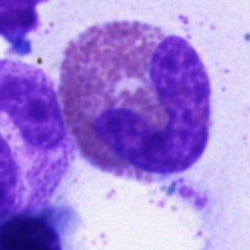
Classification — eosinophil.